Bone marrow smear:
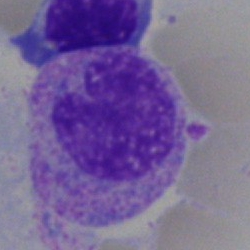
Cell — metamyelocyte.